Bone marrow aspirate smear
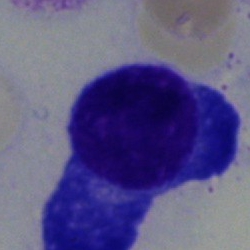 A plasmacyte.